Bone marrow aspirate smear
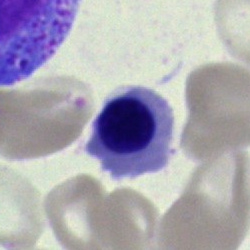 Cell at the center identified as a normoblast.